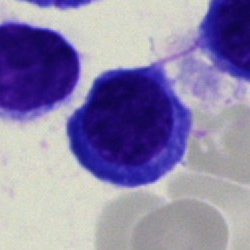

Single-cell crop from a bone marrow smear: nucleated red blood cell.